Bone marrow smear:
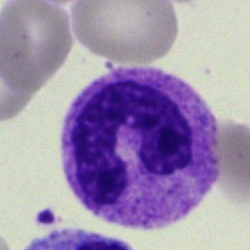

{"cell_type": "band-form neutrophil"}